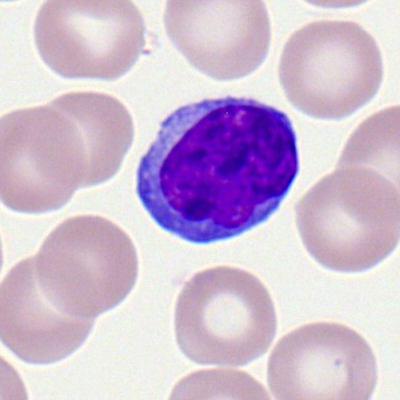Specimen: peripheral blood film.
Cell: lymphocyte.